Field centered on one cell · bone marrow aspirate smear · May-Grünwald-Giemsa/Pappenheim stain
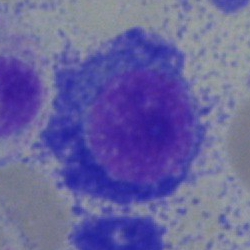 Plasma cell.